Peripheral blood film; 100× oil immersion, 14.14 px/µm: 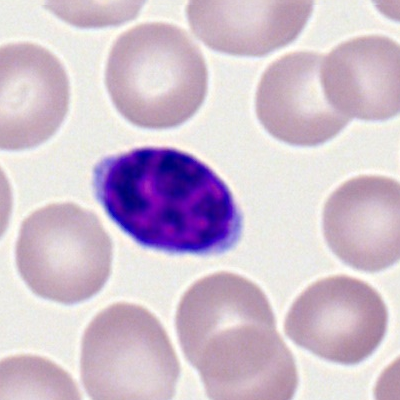{"cell_type": "lymphocyte", "lineage": "lymphoid"}